Peripheral blood film:
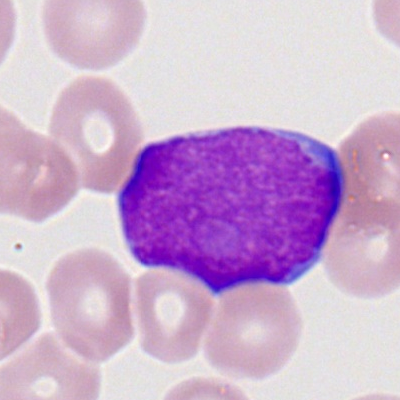

Cell — myeloblast.